Bone marrow smear — 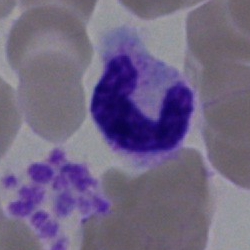
Q: Which cell type is shown here?
A: It is a polymorphonuclear neutrophil.